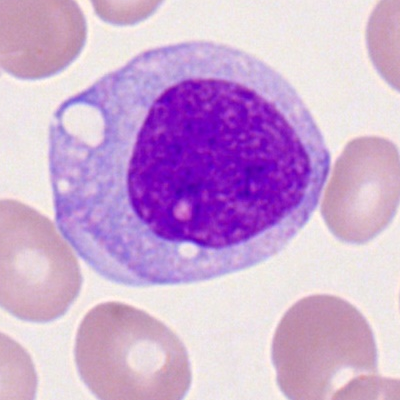

Morphology consistent with a monoblast.